250 by 250 pixels. Bone marrow aspirate smear.
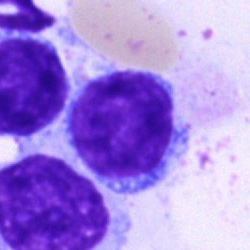
The cell shown is a lymphocyte.